Peripheral blood film — 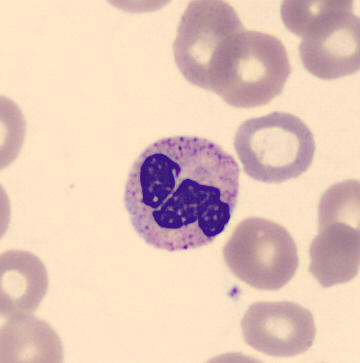The cell type is stab cell.